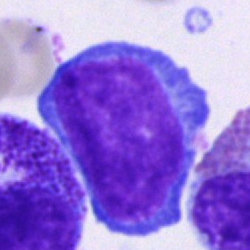
Pronormoblast.